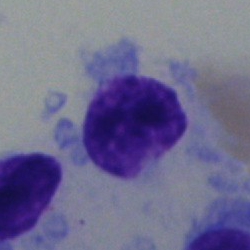Morphology → hairy cell.